Bone marrow aspirate smear.
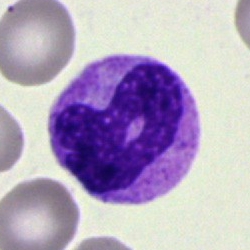 This is a segmented neutrophil.